Bone marrow aspirate smear:
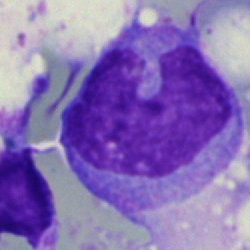
Morphological class — monocyte.